Bone marrow aspirate smear
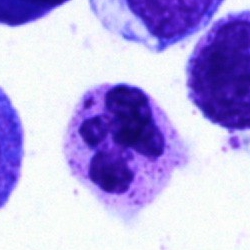
The cell shown is a segmented neutrophil.